Bone marrow aspirate smear. May-Grünwald-Giemsa/Pappenheim stain: 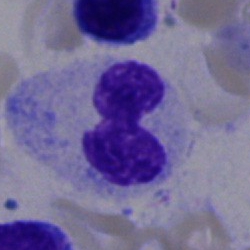

Showing a segmented neutrophil.